Bone marrow smear — 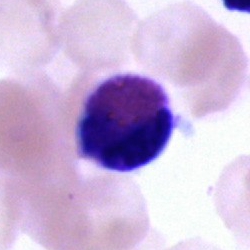
Q: Which cell type is shown here?
A: It is an eosinophil.